Bone marrow aspirate smear: 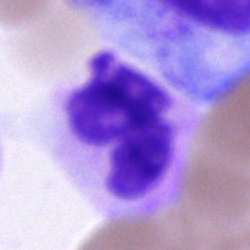 Specimen: bone marrow aspirate smear.
Classification: neutrophil (segmented).
Lineage: myeloid.